Bone marrow aspirate smear · single-cell crop
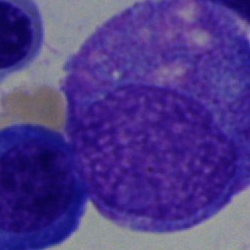
Impression → promyelocyte.